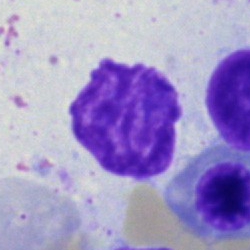Q: What is shown here?
A: An artifact.